Bone marrow smear
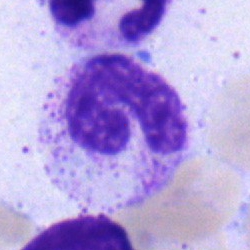Cell = band-form neutrophil.